Romanowsky-type stain; peripheral blood film:
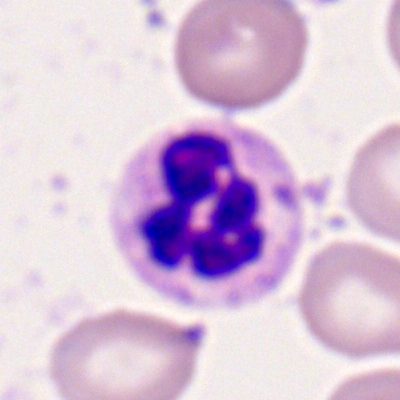

A polymorphonuclear neutrophil.